Cropped around one cell · peripheral blood film.
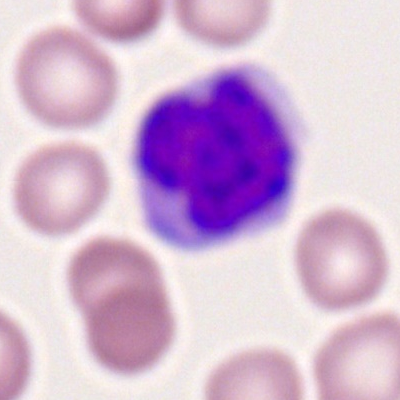
Specimen: peripheral blood smear.
Cell type: monocyte.
Lineage: myeloid.